Bone marrow aspirate smear — 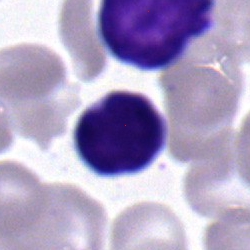

A lymphocyte.